Bone marrow aspirate smear; single-cell crop; brightfield, 40× oil-immersion objective:
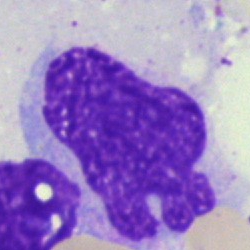{"cell_type": "artifact"}